Bone marrow aspirate smear: 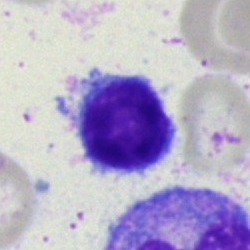

Showing a lymphocyte.